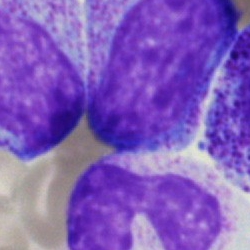

Q: What type of cell is this?
A: A progranulocyte.